Peripheral blood smear — 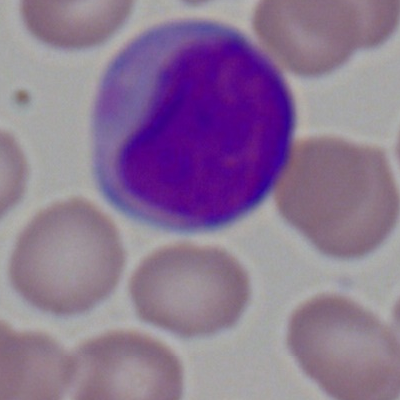

Myeloblast.